Bone marrow aspirate smear. 250×250. MGG-stained — 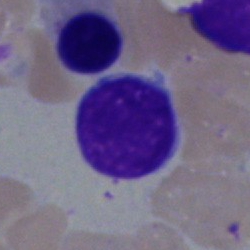 The cell shown is a lymphocyte.